Brightfield microscopy, 40× oil immersion · bone marrow aspirate smear · Pappenheim-stained — 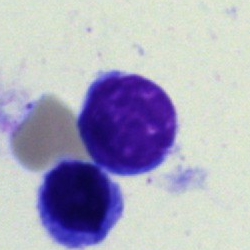

Morphology consistent with a lymphocyte.